Peripheral blood film — 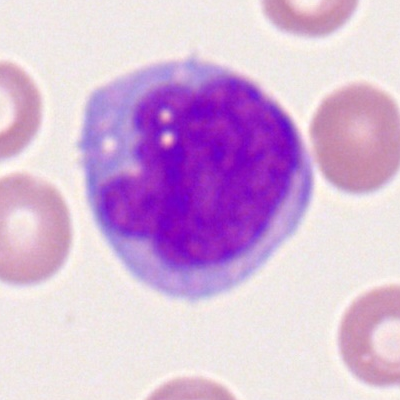
{"cell_type": "monocyte", "lineage": "myeloid"}